Bone marrow smear
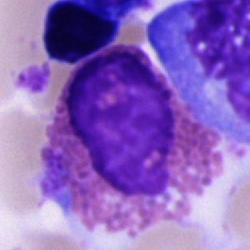

The cell shown is an eosinophil.